Bone marrow smear · May-Grünwald-Giemsa/Pappenheim stain — 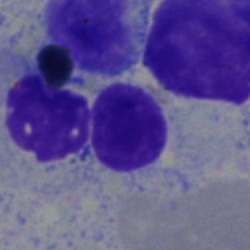

Lymphocyte.